M8 digital microscope (Precipoint), 100× oil immersion · single-cell crop · peripheral blood film
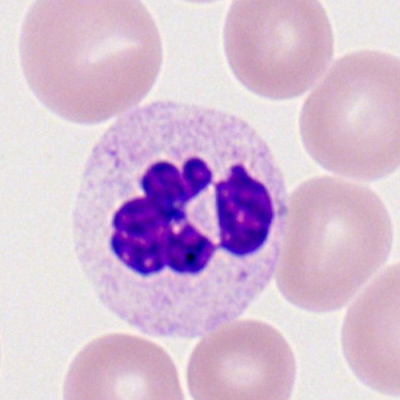

Morphological class: polymorphonuclear neutrophil.